Brightfield microscopy, 40× oil immersion · bone marrow smear · single-cell crop.
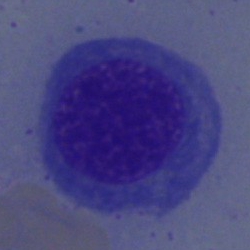 Normoblast.